Bone marrow smear: 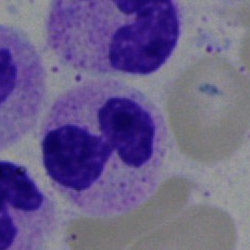Cell type = neutrophil (segmented).